Image size 250×250 · Pappenheim-stained · bone marrow smear
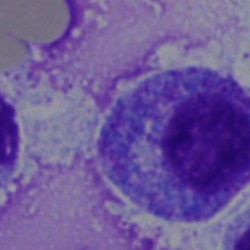
Morphology consistent with a promyelocyte.